40× oil immersion · bone marrow aspirate smear
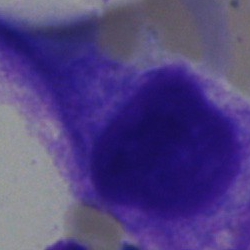An artefact.